Bone marrow smear. Field centered on one cell.
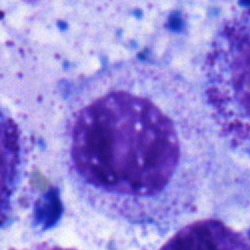

The cell shown is a myelocyte.